Bone marrow aspirate smear; 40× objective, oil immersion
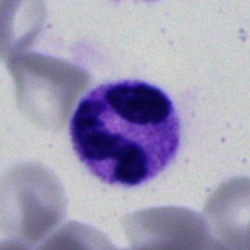 Morphological class = polymorphonuclear neutrophil.